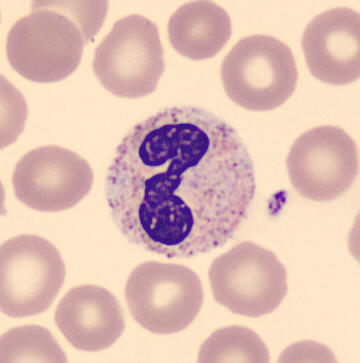 Identified as a polymorphonuclear neutrophil.

Preparation: Peripheral blood film.